Single-cell crop; bone marrow aspirate smear; brightfield, 40× oil-immersion objective:
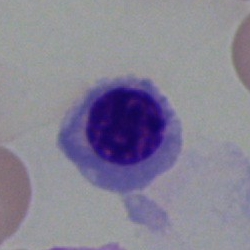Morphology — nucleated red cell.